Bone marrow aspirate smear: 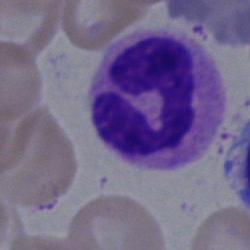 {"cell_type": "segmented neutrophil"}